Bone marrow aspirate smear · 40× objective, oil immersion · cell of interest centered in the field: 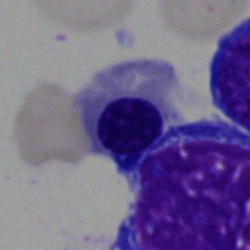
Morphology consistent with a nucleated red blood cell.